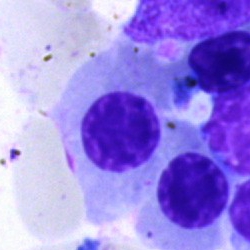The cell type is nucleated red cell.